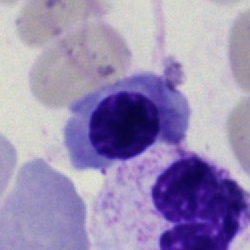

{"cell_type": "nucleated red blood cell"}